Bone marrow aspirate smear:
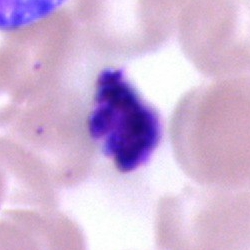
Showing an unidentifiable cell.